Brightfield microscopy, 40× oil immersion; bone marrow aspirate smear.
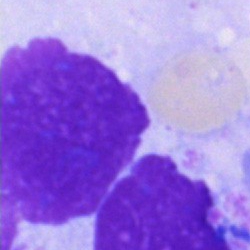 Q: What is shown here?
A: Artefact.